Bone marrow aspirate smear:
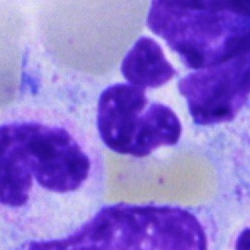Specimen: bone marrow smear.
Cell: segmented neutrophil.
Lineage: myeloid.